Bone marrow aspirate smear
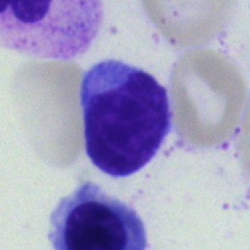

Q: What is the morphological classification of this cell?
A: This is a lymphocyte.